Peripheral blood film · brightfield, 100× oil-immersion objective
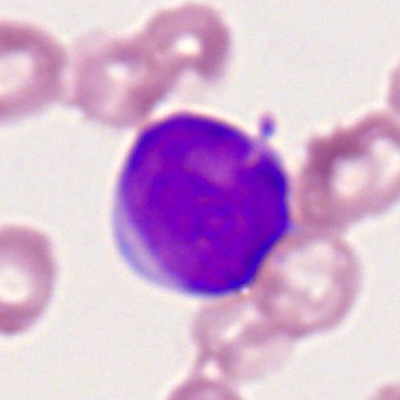 Showing a myeloblast.